Bone marrow aspirate smear — 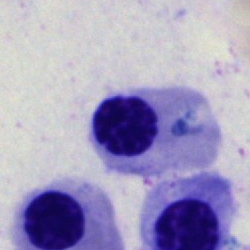

Q: What cell is this?
A: An erythroblast.